250×250; bone marrow smear
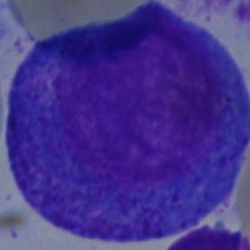

Progranulocyte.